Bone marrow smear; 250×250 px: 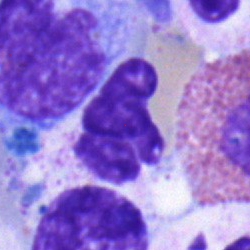

The cell is neutrophil (segmented).